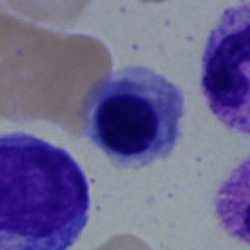Specimen: bone marrow smear.
Cell type: nucleated red blood cell.
Lineage: erythroid.